Bone marrow smear: 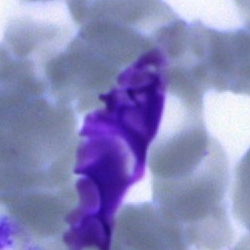
Impression — artifact.